250×250. Bone marrow smear. May-Grünwald-Giemsa stain:
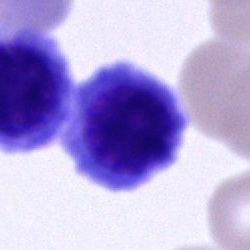

Q: What cell is this?
A: It is an unidentifiable cell.